Single-cell crop. Bone marrow smear. Brightfield microscopy, 40× oil immersion — 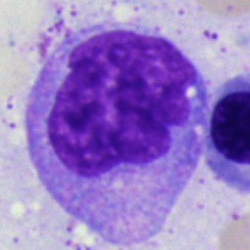

Classification = monocyte.